Bone marrow smear.
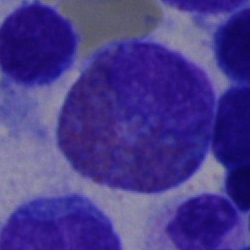 Eosinophilic granulocyte.